Bone marrow aspirate smear — 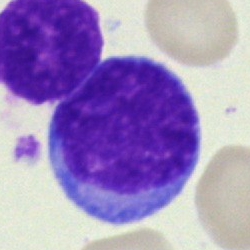 Classification = blast.